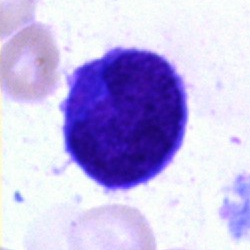 Bone marrow smear showing a blast cell.